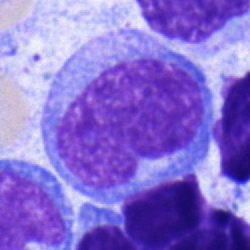

Morphology consistent with a blast.